CellaVision DM96 digital cell image · peripheral blood smear:
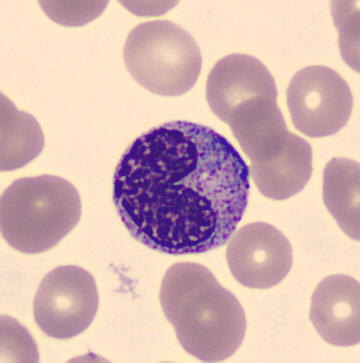
Cell type = metamyelocyte.